Field centered on one cell. Bone marrow smear — 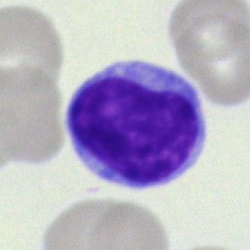 Cell type = lymphocyte.